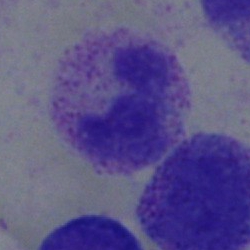
A neutrophil (segmented) on a bone marrow smear.